Cell of interest centered in the field · bone marrow smear.
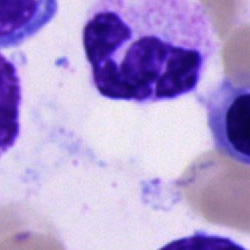Q: What cell is this?
A: This is a segmented neutrophil.